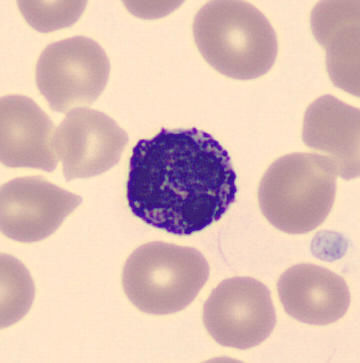Image: Peripheral blood film · automated cell imaging (CellaVision DM96). Cell type = basophil.